Bone marrow aspirate smear.
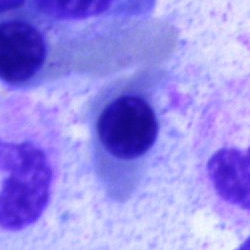
Morphology consistent with a nucleated red cell.